Image size 250×250; bone marrow smear; brightfield microscopy, 40× oil immersion — 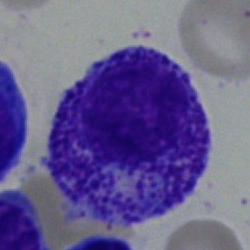 Morphology → myelocyte.